Bone marrow aspirate smear: 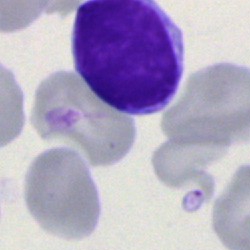A lymphocyte.